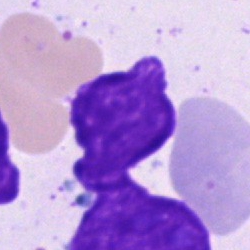Impression — artifact.